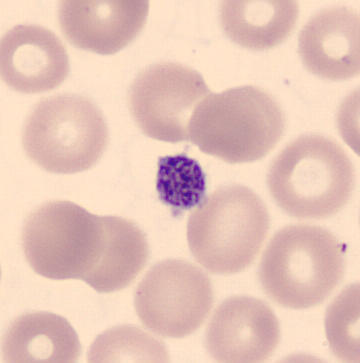
May Grünwald-Giemsa stain; peripheral blood film.
Thrombocyte.